Bone marrow aspirate smear · cropped around one cell.
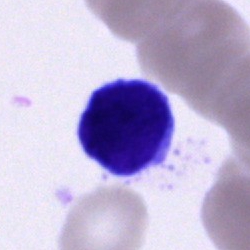 {"cell_type": "unidentifiable cell"}